Image size 250×250; bone marrow smear.
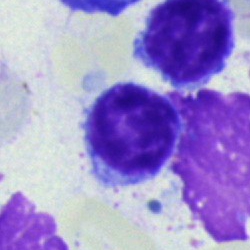
Impression — lymphocyte.